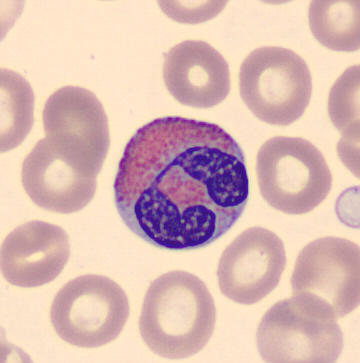 Cell type = eosinophilic granulocyte. Peripheral blood smear.